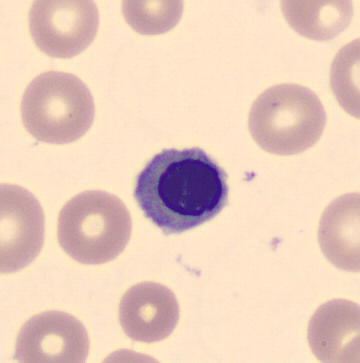 Preparation: Peripheral blood film.
Cell type: nucleated red blood cell.